Bone marrow smear. Field centered on one cell
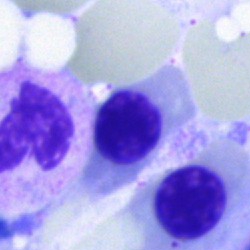Impression — normoblast.